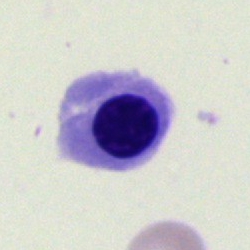This is a nucleated red blood cell.